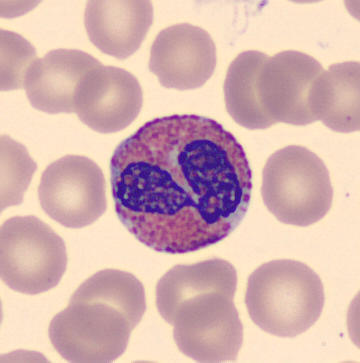 Specimen: peripheral blood film.
Cell: eosinophil.